40× oil immersion. Bone marrow smear. Cell of interest centered in the field
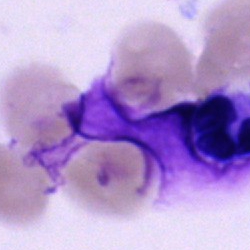
Cell at the center identified as an artefact.